Bone marrow aspirate smear
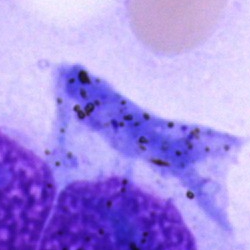Morphology — artifact.